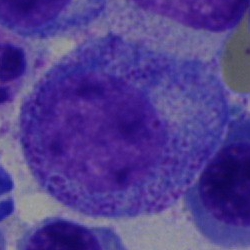 The cell type is promyelocyte.